CellaVision DM96. Peripheral blood film. May Grünwald-Giemsa stain
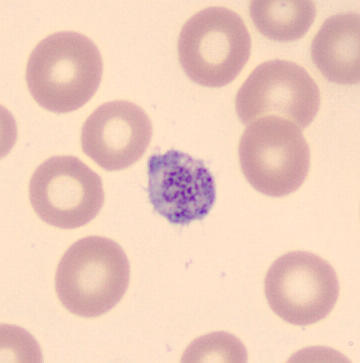Cell type = platelet (thrombocyte).